Pappenheim-stained · bone marrow aspirate smear · 40× oil immersion: 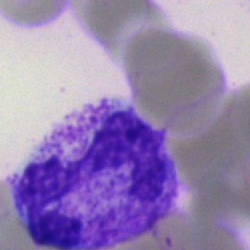Cell type: segmented neutrophil.